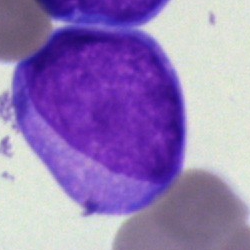

Morphological class: blast.